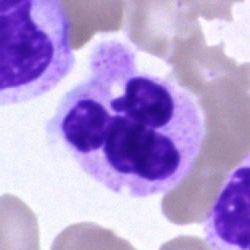

A segmented neutrophil on a bone marrow smear.